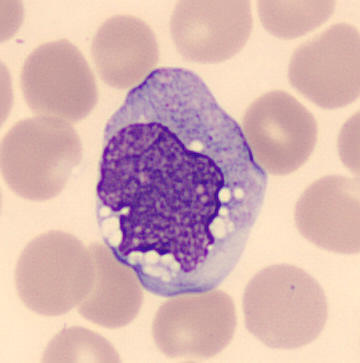 Q: What is the morphological classification of this cell?
A: This is a monocyte.

360×363 · peripheral blood smear · MGG-stained.